Brightfield, 40× oil-immersion objective · bone marrow aspirate smear
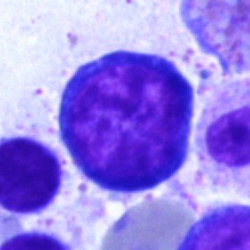 {"cell_type": "proerythroblast"}